Bone marrow aspirate smear
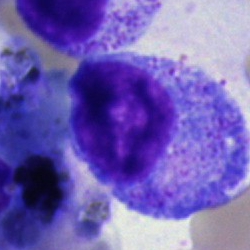Showing a myelocyte.